Bone marrow aspirate smear. MGG-stained:
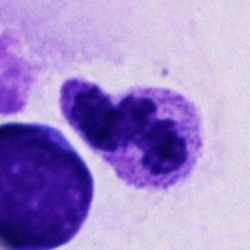
Cell at the center identified as a neutrophil (segmented).